Pappenheim-stained · bone marrow aspirate smear · image size 250×250:
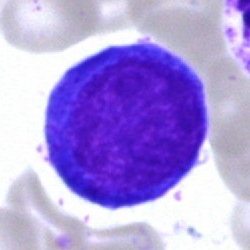Morphological class — pronormoblast.